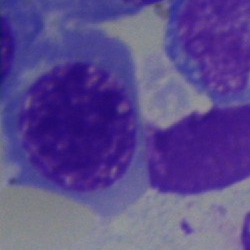
Morphology consistent with a nucleated red blood cell.